Bone marrow aspirate smear. Single-cell crop. 40× oil immersion: 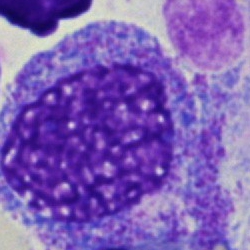Q: What is the morphological classification of this cell?
A: It is a myelocyte.